Cell of interest centered in the field · bone marrow smear
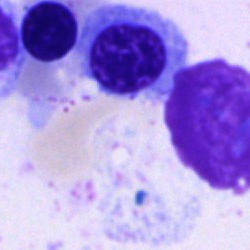
Classification: nucleated red cell.